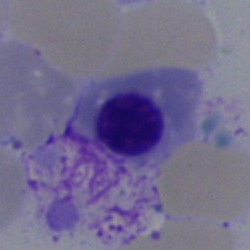

Bone marrow smear showing an erythroblast.